Bone marrow aspirate smear: 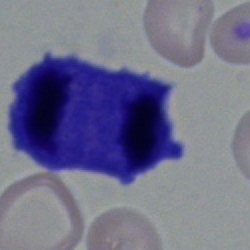

Specimen: bone marrow smear.
Cell type: unidentifiable cell.